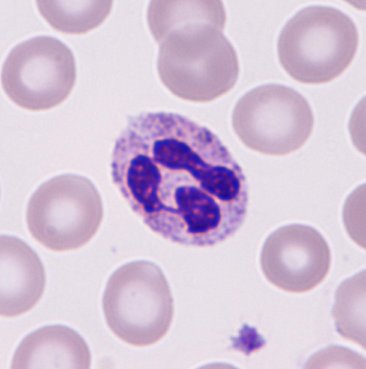

Classification = neutrophil granulocyte.